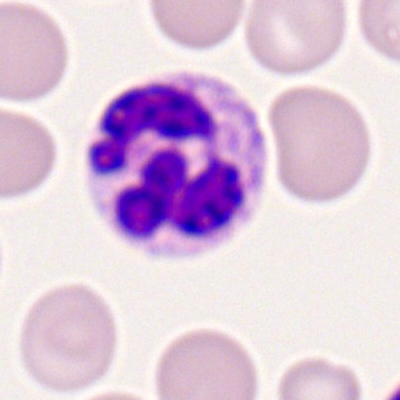 Classification: polymorphonuclear neutrophil.